Bone marrow smear.
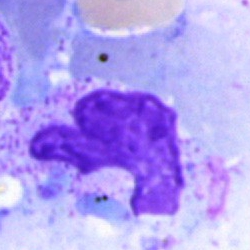 The cell type is artifact.